Bone marrow aspirate smear; 250×250 — 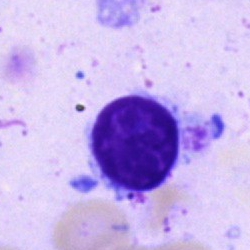This is a lymphocyte.